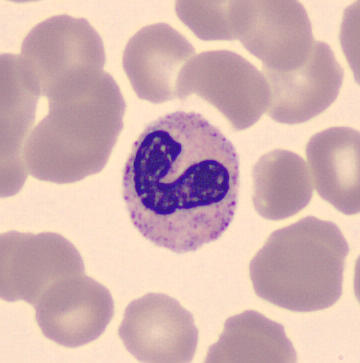

The cell shown is a band neutrophil.